MGG-stained · cropped around one cell · bone marrow smear — 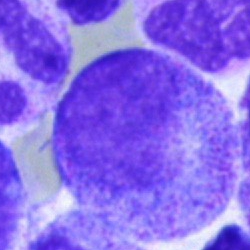Myelocyte.